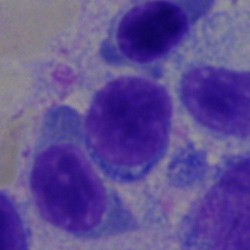
A lymphocyte on a bone marrow smear.